Bone marrow smear:
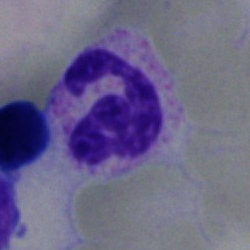Cell — segmented neutrophil.